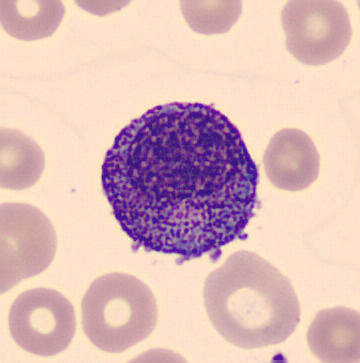

Peripheral blood film; imaged on a CellaVision DM96 analyser.

The cell shown is a progranulocyte.